Bone marrow smear: 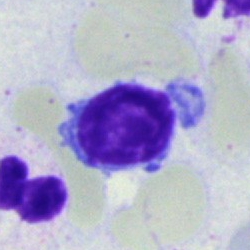

Cell: lymphocyte.